Single-cell crop · peripheral blood film: 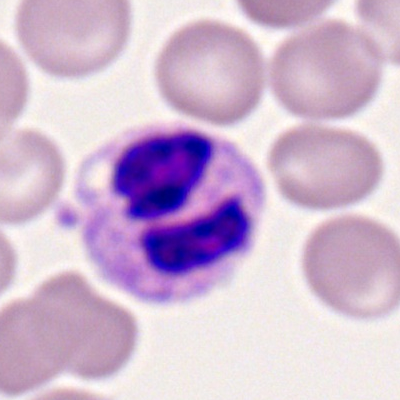

Q: What cell is this?
A: This is a segmented neutrophil.